Image size 250×250; bone marrow smear; field centered on one cell:
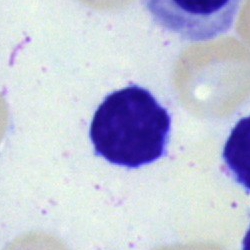
Specimen: bone marrow aspirate smear.
Classification: lymphocyte.